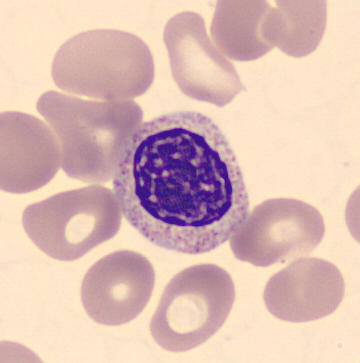
Peripheral blood smear.
The cell shown is a myelocyte.